May-Grünwald-Giemsa stain; 250×250; bone marrow aspirate smear:
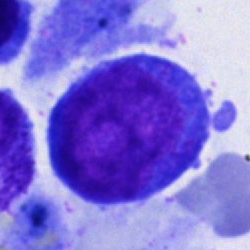 Cell type: pronormoblast.